Peripheral blood film
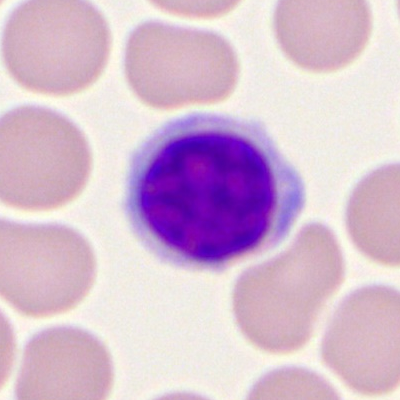
Cell — lymphocyte.